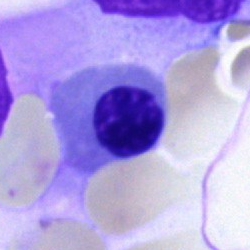 Morphology consistent with a nucleated red cell.